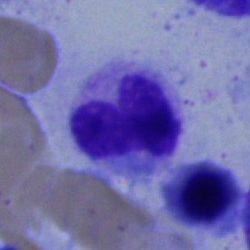Specimen: bone marrow smear.
Cell: band-form neutrophil.
Lineage: myeloid.